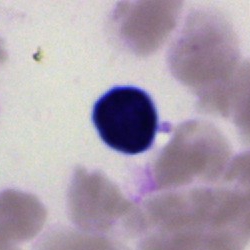

Specimen: bone marrow smear.
Classification: artifact.